May-Grünwald-Giemsa stain; bone marrow smear:
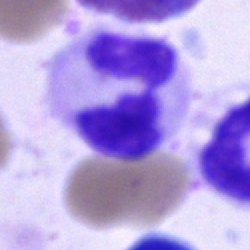

Q: Which cell type is shown here?
A: A polymorphonuclear neutrophil.